Bone marrow smear. 40× objective, oil immersion:
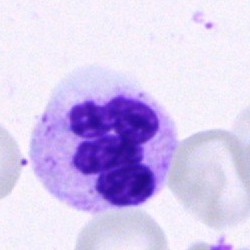

The cell shown is a segmented neutrophil.